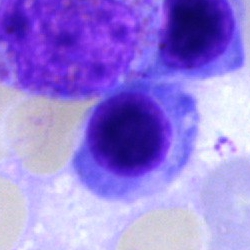Cell type = normoblast.